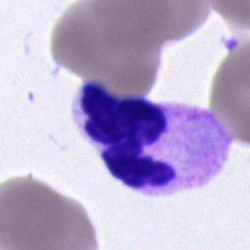
The classification is polymorphonuclear neutrophil.